Bone marrow aspirate smear:
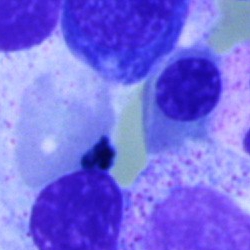 Q: Which cell type is shown here?
A: It is a nucleated red cell.